Image size 250×250 · 40× objective, oil immersion · bone marrow smear
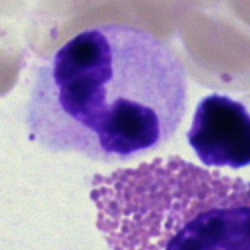 This is a segmented neutrophil.